Bone marrow aspirate smear; May-Grünwald-Giemsa stain; cell of interest centered in the field: 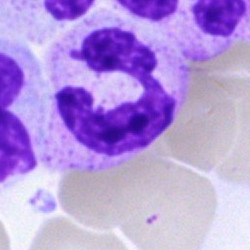
The cell shown is a polymorphonuclear neutrophil.